Bone marrow smear · cropped around one cell — 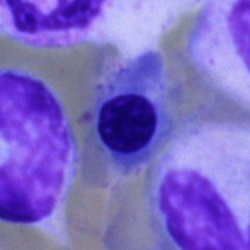
Specimen: bone marrow smear.
Classification: erythroblast.